Bone marrow smear.
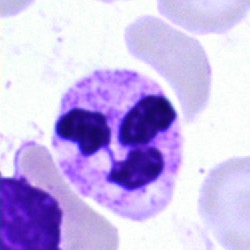 Q: Which cell type is shown here?
A: This is a neutrophil (segmented).